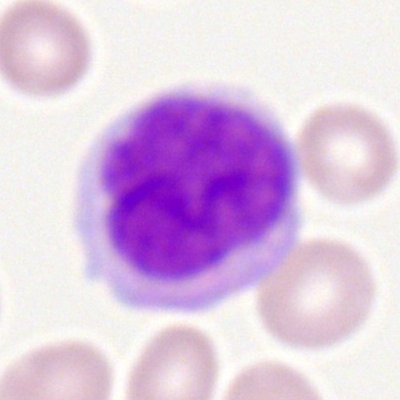
Morphology — monocyte.